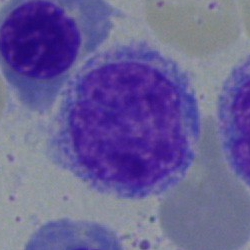Specimen: bone marrow aspirate smear.
Cell type: monocyte.